Bone marrow aspirate smear.
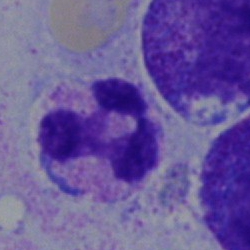
Classification = polymorphonuclear neutrophil.